Cell of interest centered in the field · bone marrow aspirate smear:
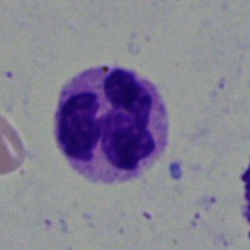The cell is polymorphonuclear neutrophil.